Bone marrow smear:
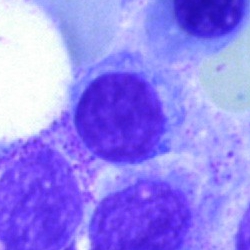
Specimen: bone marrow smear.
Classification: lymphocyte.
Lineage: lymphoid.